Bone marrow smear; May-Grünwald-Giemsa stain; 250×250 — 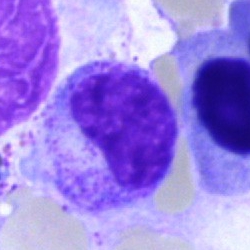 Cell — metamyelocyte.